400×400 · peripheral blood smear:
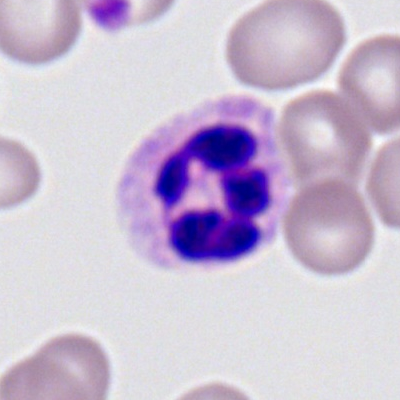 Specimen: peripheral blood smear.
Classification: polymorphonuclear neutrophil.